250 by 250 pixels. MGG-stained. Bone marrow smear
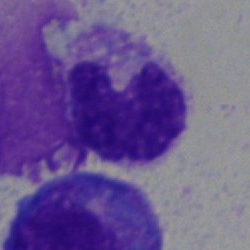

Morphology consistent with a band neutrophil.